Bone marrow smear — 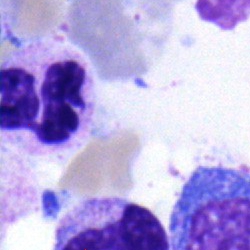The cell shown is a neutrophil (segmented).